Bone marrow aspirate smear.
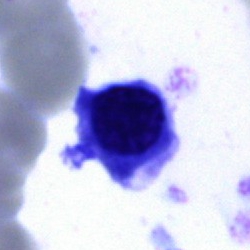This is a nucleated red cell.